Bone marrow smear.
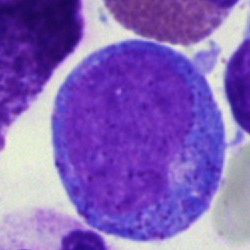The classification is promyelocyte.